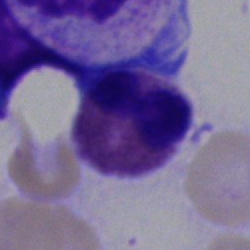Specimen: bone marrow smear.
Classification: eosinophilic granulocyte.
Lineage: myeloid.